Pappenheim-stained. Bone marrow smear — 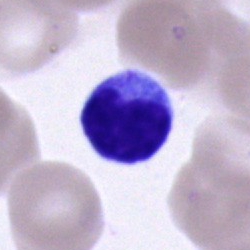 The cell shown is a lymphocyte.